Bone marrow aspirate smear. Single-cell crop:
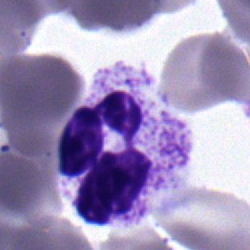
This is a segmented neutrophil.